Bone marrow aspirate smear: 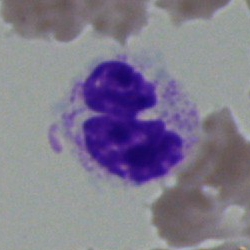

Cell — polymorphonuclear neutrophil.